Bone marrow aspirate smear. 250×250 px:
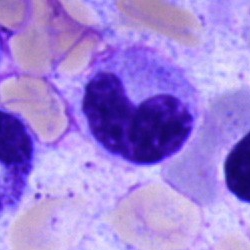

Showing a band neutrophil.